Bone marrow aspirate smear.
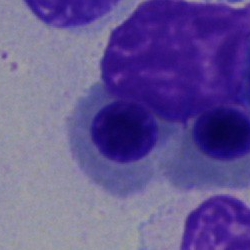

Q: What cell is this?
A: It is an erythroblast.